Cell of interest centered in the field · bone marrow smear
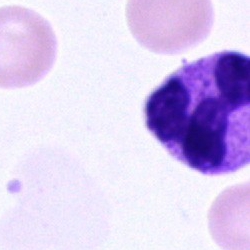

Classification = polymorphonuclear neutrophil.